250×250 px. Bone marrow smear
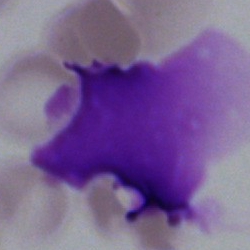

Cell = artifact.